Bone marrow smear
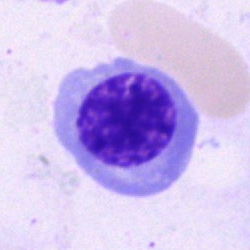

Morphological class = normoblast.